Peripheral blood film · 400 by 400 pixels
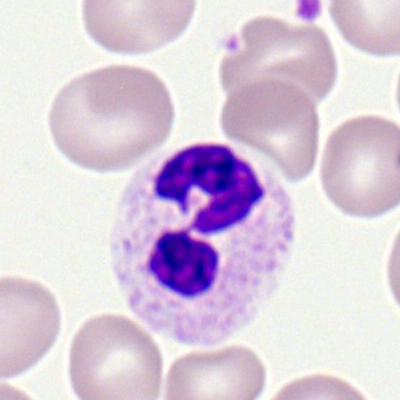

Neutrophil (segmented).